Bone marrow aspirate smear: 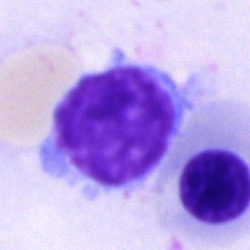
The cell shown is a lymphocyte.